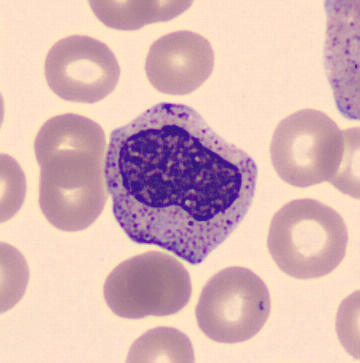
This is a metamyelocyte.

Image: Cell of interest centered in the field. Peripheral blood smear. 360 by 363 pixels.